May-Grünwald-Giemsa stain; bone marrow aspirate smear:
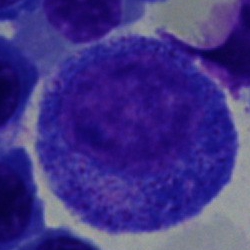 Impression — progranulocyte.